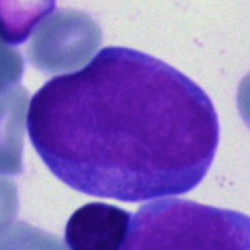
Specimen: bone marrow smear.
Classification: blast cell.